40× oil immersion. Bone marrow smear — 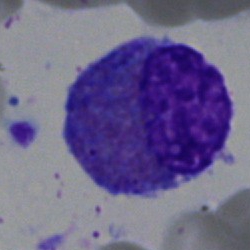

{"cell_type": "eosinophilic granulocyte"}